Peripheral blood smear — 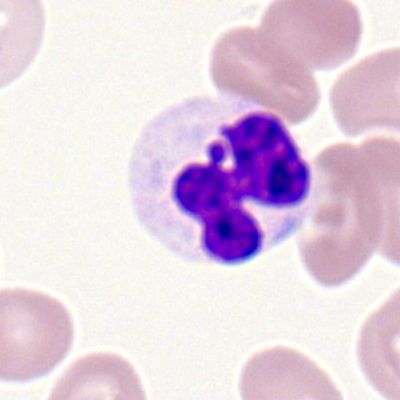

Showing a segmented neutrophil.